Peripheral blood film
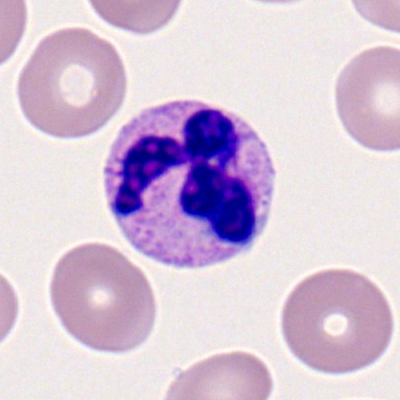

Cell = segmented neutrophil.